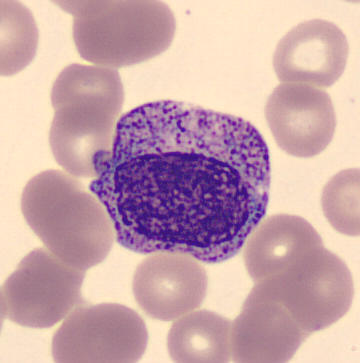Peripheral blood smear; 360×363 px; field centered on one cell. {"cell_type": "myelocyte"}